Bone marrow smear · brightfield microscopy, 40× oil immersion: 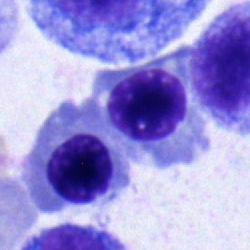 The cell shown is an erythroblast.